40× objective, oil immersion; bone marrow aspirate smear — 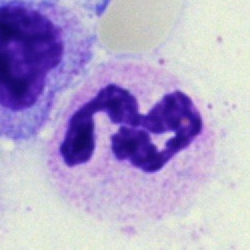
Morphology consistent with a neutrophil (segmented).